Cell of interest centered in the field; bone marrow aspirate smear
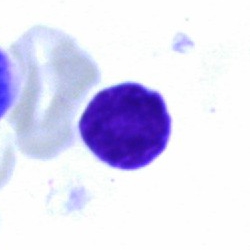

Morphology → lymphocyte.